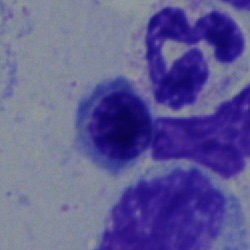

Cell type: erythroblast.